Brightfield microscopy, 40× oil immersion; 250×250 px; bone marrow smear: 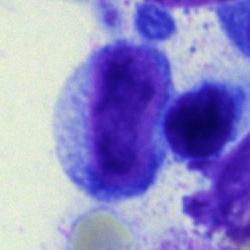 Blast.